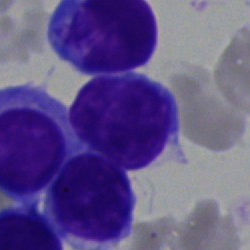 {"cell_type": "lymphocyte"}